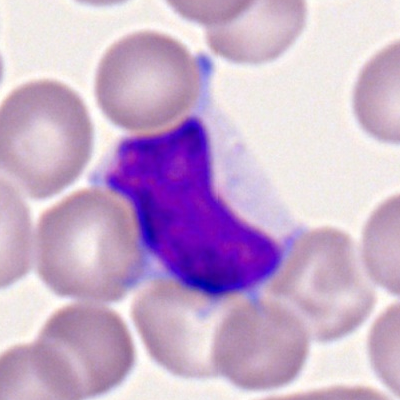
Cell type = lymphocyte.